250 by 250 pixels; 40× oil immersion; bone marrow smear — 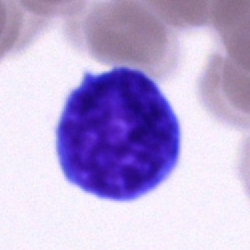

Classification: blast.